Bone marrow aspirate smear:
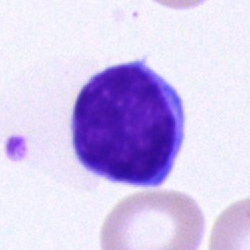 Classification: lymphocyte.